Image size 250×250. Bone marrow smear — 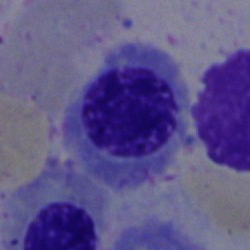

Morphology consistent with a normoblast.